Bone marrow aspirate smear · 40× objective, oil immersion — 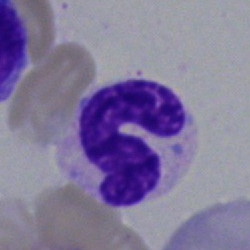

The cell shown is a neutrophil (segmented).